Peripheral blood smear — 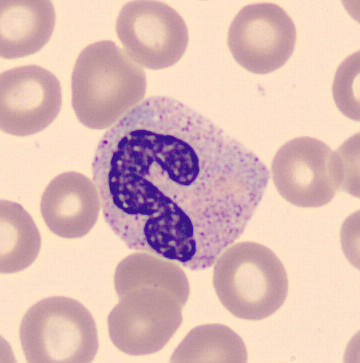
Stab cell.